Peripheral blood film — 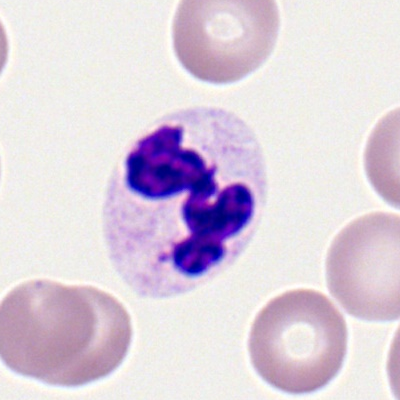Morphology → segmented neutrophil.